250 by 250 pixels · bone marrow smear.
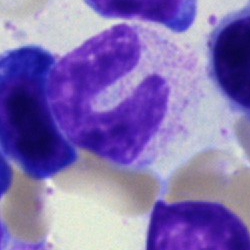The cell shown is a band-form neutrophil.